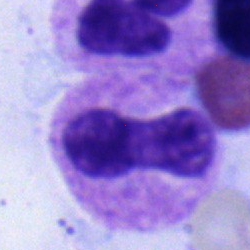Cell type = band neutrophil.